Bone marrow smear: 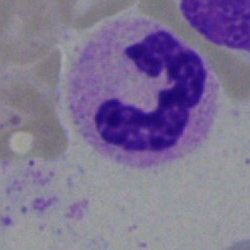 Q: What is shown here?
A: This is a polymorphonuclear neutrophil.